May-Grünwald-Giemsa/Pappenheim stain. Bone marrow aspirate smear: 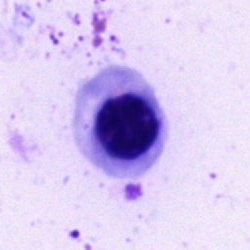Morphological class: nucleated red cell.